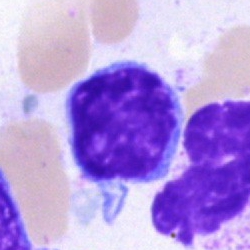
Specimen: bone marrow aspirate smear.
Classification: lymphocyte.